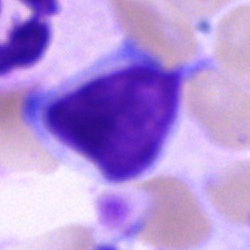

Q: What is the morphological classification of this cell?
A: A lymphocyte.